Bone marrow aspirate smear
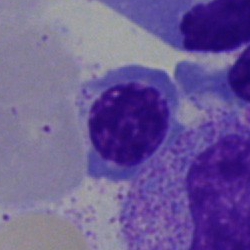The classification is nucleated red cell.